Bone marrow smear.
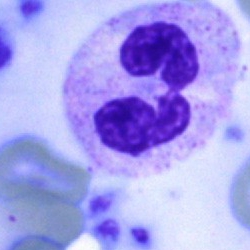

The cell shown is a polymorphonuclear neutrophil.